40× objective, oil immersion. Bone marrow smear. Single-cell crop.
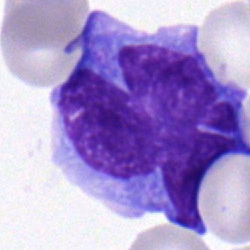

Cell — monocyte.